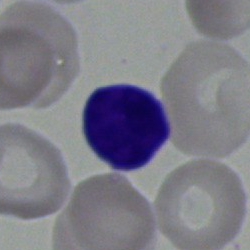

Bone marrow smear showing a lymphocyte.